Bone marrow aspirate smear · 250×250:
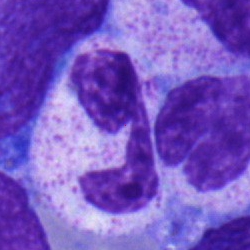Impression — segmented neutrophil.